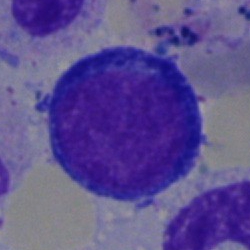The cell is normoblast.